40× oil immersion. Bone marrow aspirate smear:
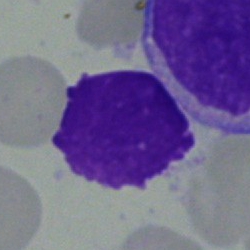 The cell type is lymphocyte.